Bone marrow smear. May-Grünwald-Giemsa/Pappenheim stain. Brightfield, 40× oil-immersion objective
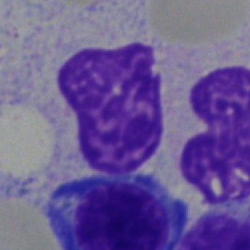

Classification — artifact.